Brightfield microscopy, 40× oil immersion · bone marrow aspirate smear
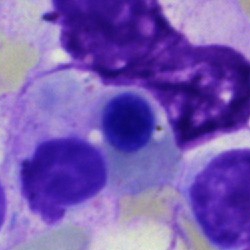This is a nucleated red blood cell.